Bone marrow smear. MGG-stained.
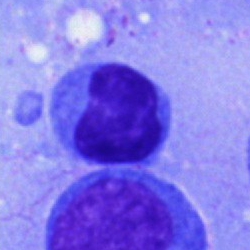
Q: What is shown here?
A: A plasma cell.